Brightfield microscopy, 40× oil immersion · single-cell crop · bone marrow aspirate smear:
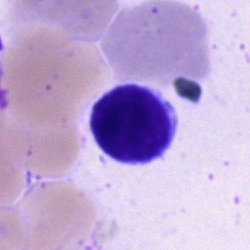
Q: What is shown here?
A: It is a lymphocyte.